Bone marrow smear.
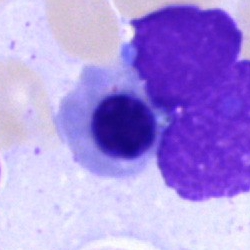Cell type: erythroblast.